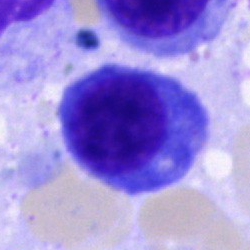Morphological class = plasma cell.